Bone marrow smear:
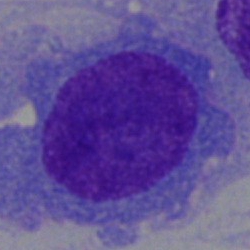

Specimen: bone marrow smear.
Classification: plasma cell.
Lineage: lymphoid.